MGG-stained. Bone marrow aspirate smear — 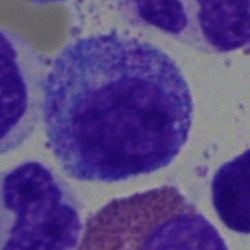Showing a promyelocyte.